Bone marrow aspirate smear. May-Grünwald-Giemsa/Pappenheim stain:
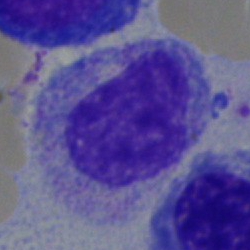Specimen: bone marrow aspirate smear.
Cell: myelocyte.
Lineage: myeloid.